Bone marrow aspirate smear
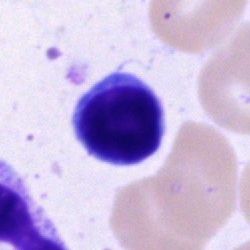 The cell shown is a lymphocyte.